MGG-stained; 40× oil immersion; bone marrow smear.
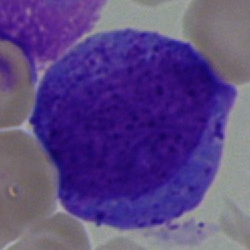

Q: Which cell type is shown here?
A: It is a progranulocyte.